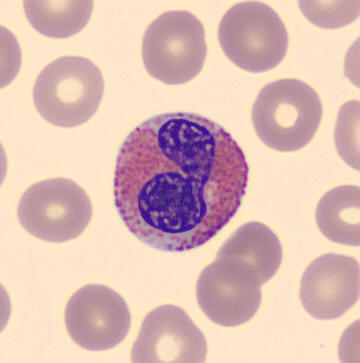 Eosinophilic granulocyte. 360 by 363 pixels. Cropped around one cell. Peripheral blood film.